Bone marrow aspirate smear · 250×250 · 40× objective, oil immersion:
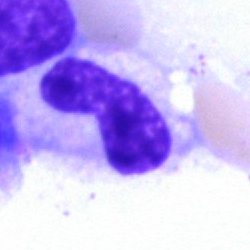

Band neutrophil.